Bone marrow smear: 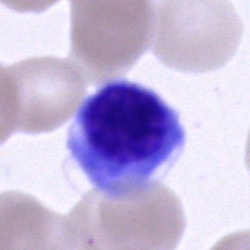{"cell_type": "nucleated red blood cell", "lineage": "erythroid"}